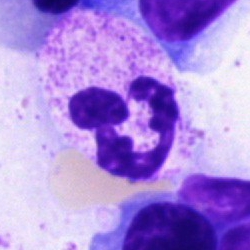Specimen: bone marrow aspirate smear.
Cell: neutrophil (segmented).
Lineage: myeloid.